Bone marrow aspirate smear
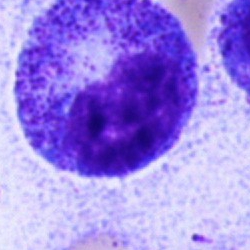
The morphological class is promyelocyte.